Bone marrow aspirate smear — 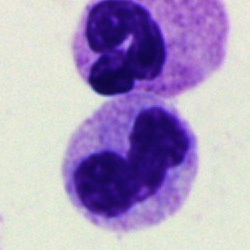
The cell shown is a segmented neutrophil.